Bone marrow aspirate smear: 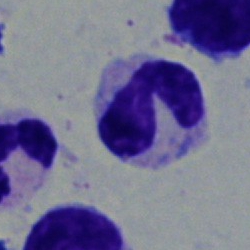 A stab cell.